Bone marrow aspirate smear · 250×250 px — 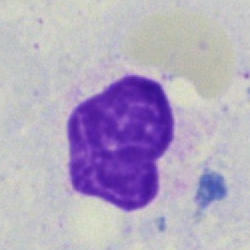The cell shown is an artefact.